250×250 · bone marrow aspirate smear · cropped around one cell.
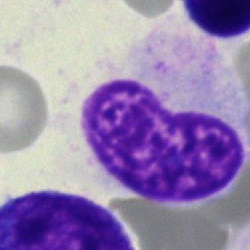
Classification = artefact.